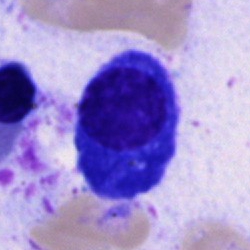 Q: What is shown here?
A: Plasma cell.